Field centered on one cell. Bone marrow smear:
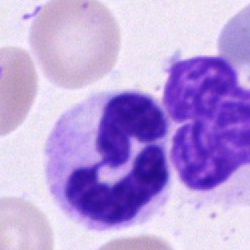
Cell — neutrophil (segmented).